Bone marrow aspirate smear: 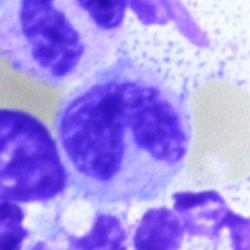

Q: Identify the cell.
A: This is a band neutrophil.